Bone marrow aspirate smear · MGG-stained — 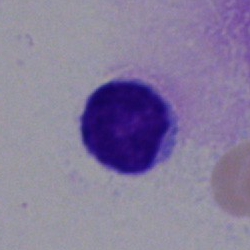Specimen: bone marrow smear.
Classification: lymphocyte.